Brightfield, 40× oil-immersion objective. Bone marrow smear.
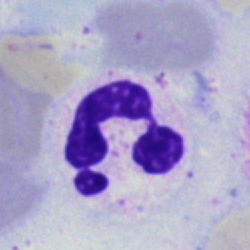Morphological class — neutrophil (segmented).